Bone marrow aspirate smear
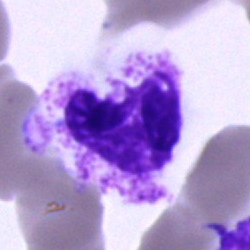Classification = polymorphonuclear neutrophil.